Brightfield, 40× oil-immersion objective · Pappenheim-stained · bone marrow smear — 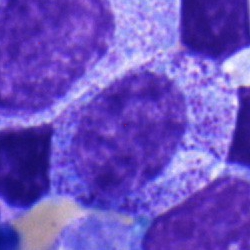

Cell = myelocyte.